Bone marrow smear: 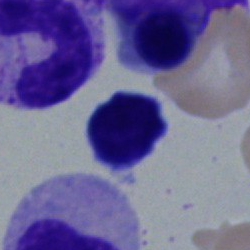

Lymphocyte.